Image size 250×250 · MGG-stained · bone marrow smear: 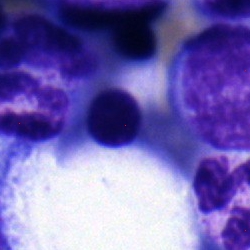

This is a nucleated red cell.